Bone marrow aspirate smear. 250×250. May-Grünwald-Giemsa stain:
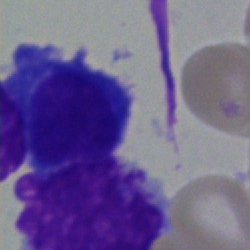

Q: What is shown here?
A: Plasma cell.